Cropped around one cell · bone marrow smear · MGG-stained: 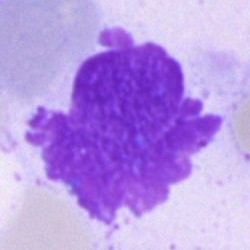
Morphology → artefact.